Bone marrow smear.
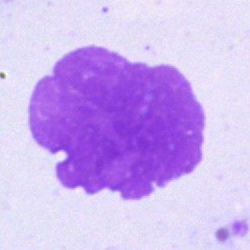

Artifact.